Bone marrow smear.
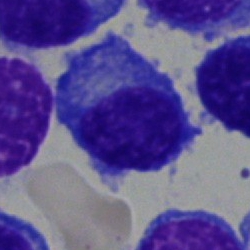 A plasmacyte.